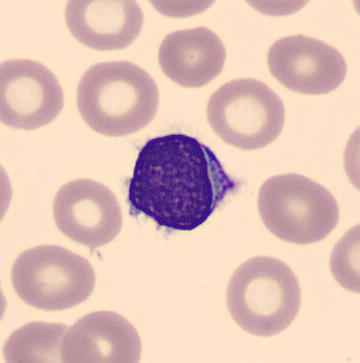

Image: Peripheral blood film. MGG stain. Field centered on one cell. The cell is lymphocyte.